Bone marrow aspirate smear · 40× objective, oil immersion — 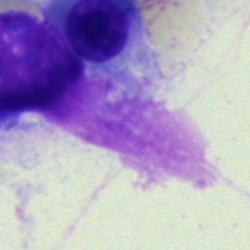 Artefact.